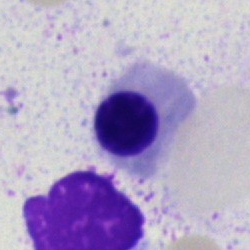 Morphology consistent with a nucleated red cell.